Bone marrow aspirate smear · single-cell crop.
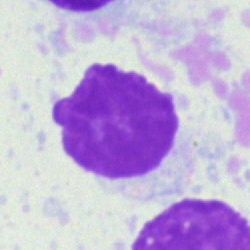
Q: What is shown here?
A: Artifact.